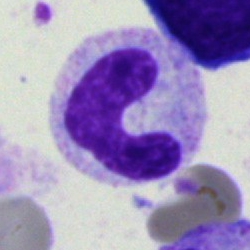
A stab cell on a bone marrow smear.